Peripheral blood smear: 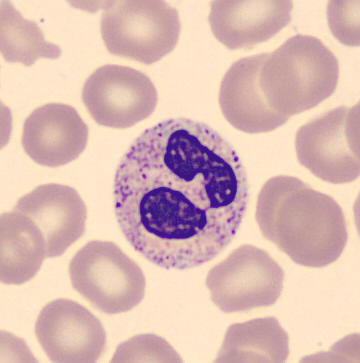
Cell type = polymorphonuclear neutrophil.